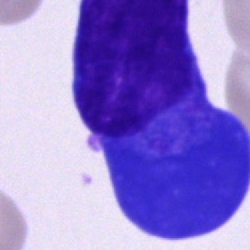

A plasma cell.